Bone marrow smear: 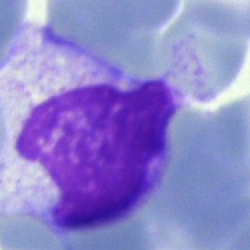An artefact.